Bone marrow smear
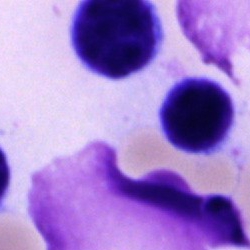 Q: Which cell type is shown here?
A: It is a lymphocyte.